Bone marrow aspirate smear; Pappenheim-stained: 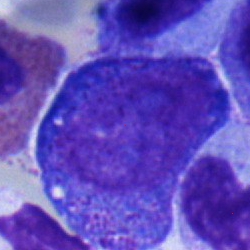Morphological class: promyelocyte.